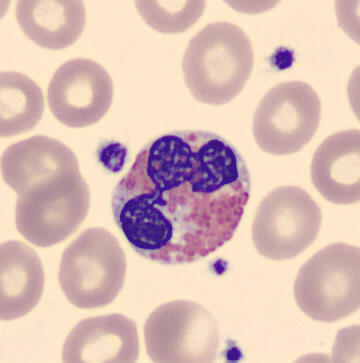

Morphology consistent with an eosinophil.